Peripheral blood smear; cropped around one cell: 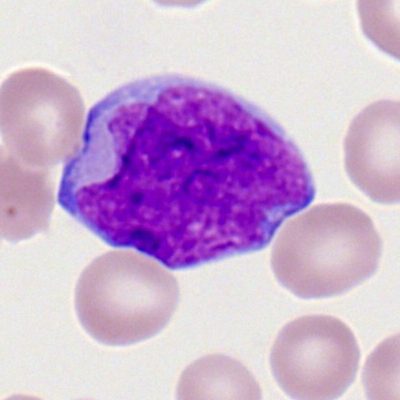
Morphological class = myeloblast.